Bone marrow aspirate smear; 250×250 px; field centered on one cell
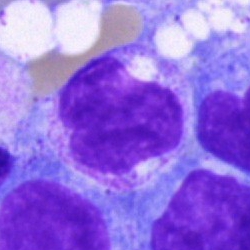Morphological class = band neutrophil.